Bone marrow aspirate smear — 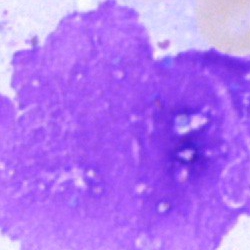Cell type: artefact.